250 by 250 pixels · bone marrow aspirate smear · brightfield microscopy, 40× oil immersion:
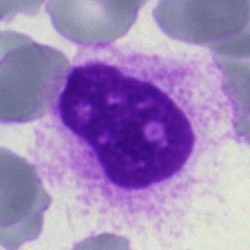Cell type: artifact.